Bone marrow smear:
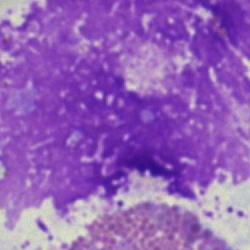Q: What is shown here?
A: Artefact.